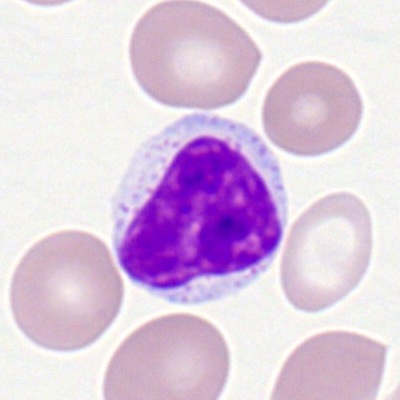
Cell at the center identified as a typical lymphocyte.